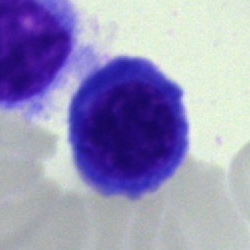Single-cell crop from a bone marrow smear: nucleated red blood cell.